Peripheral blood film: 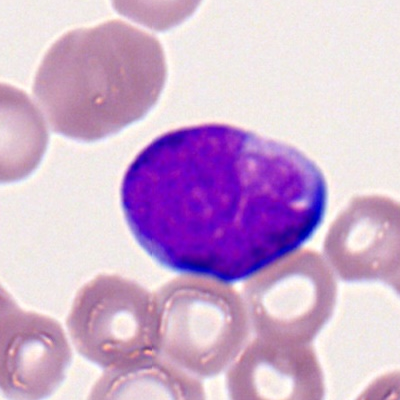 Q: Identify the cell.
A: Myeloid blast.